Bone marrow smear; 250×250 px
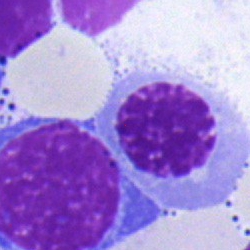

Classification — normoblast.